Single-cell crop · 40× objective, oil immersion · bone marrow smear: 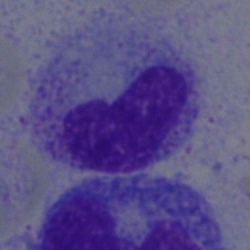

Q: What is the morphological classification of this cell?
A: This is a neutrophil (band).